Bone marrow aspirate smear
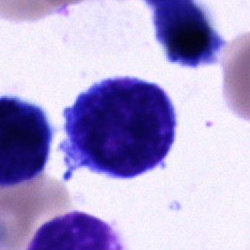

Showing an unidentifiable cell.